Bone marrow smear. Field centered on one cell:
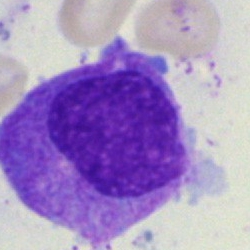
Morphology → promyelocyte.